Bone marrow smear
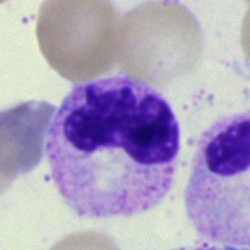

A polymorphonuclear neutrophil.